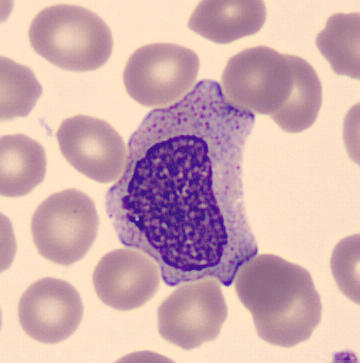

Q: Which cell type is shown here?
A: This is a myelocyte.